Bone marrow smear: 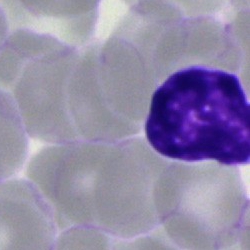

This is a lymphocyte.